Bone marrow smear:
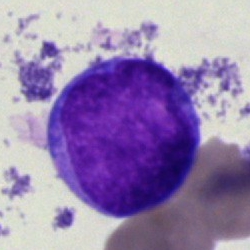

The cell is blast cell.